Bone marrow smear · 40× oil immersion · image size 250×250.
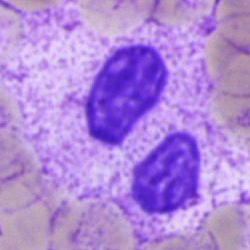
Neutrophil (segmented).